May-Grünwald-Giemsa stain; bone marrow aspirate smear; brightfield microscopy, 40× oil immersion:
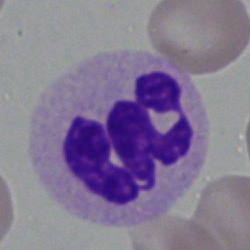Specimen: bone marrow aspirate smear.
Morphological class: polymorphonuclear neutrophil.
Lineage: myeloid.